Bone marrow aspirate smear. Cell of interest centered in the field. 40× objective, oil immersion — 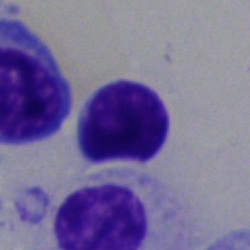Specimen: bone marrow aspirate smear.
Classification: lymphocyte.
Lineage: lymphoid.